Bone marrow aspirate smear — 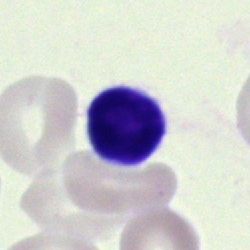
Lymphocyte.